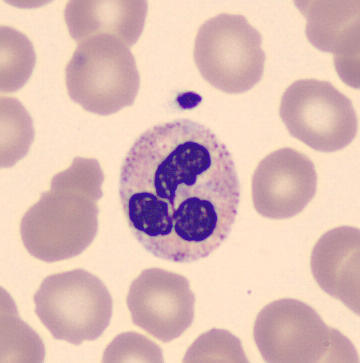

Morphology → segmented neutrophil.